May-Grünwald-Giemsa stain · bone marrow smear
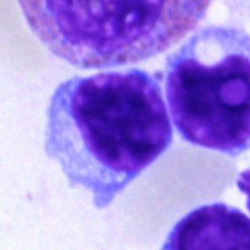 Cell: lymphocyte.